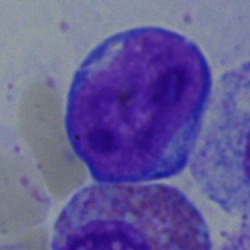A proerythroblast.